Bone marrow aspirate smear · MGG-stained · field centered on one cell
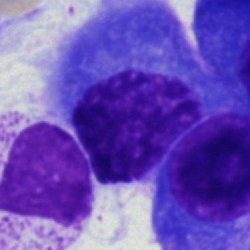
Cell = plasmacyte.